Peripheral blood film:
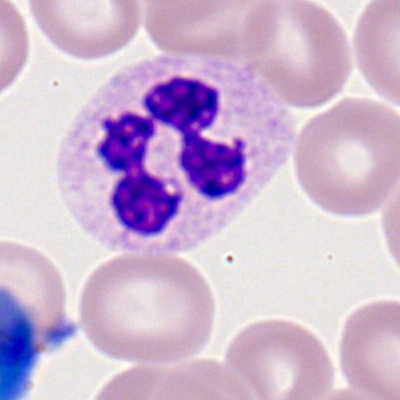
Q: Identify the cell.
A: Polymorphonuclear neutrophil.